Bone marrow smear:
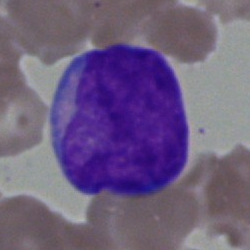
The cell is blast cell.